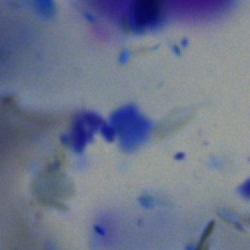 Q: What is shown here?
A: This is an artifact.